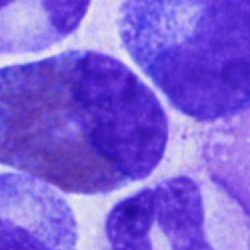The morphological class is eosinophil.